Image size 250×250 · bone marrow smear.
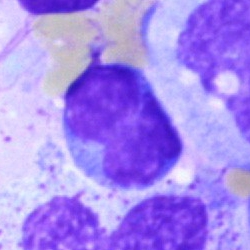 Showing a lymphocyte.